Bone marrow aspirate smear.
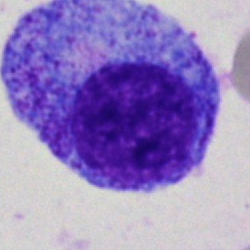 Specimen: bone marrow aspirate smear.
Classification: progranulocyte.
Lineage: myeloid.